Bone marrow aspirate smear. 40× oil immersion — 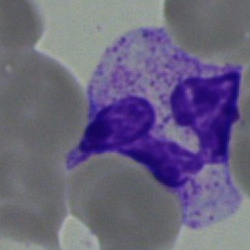Morphological class = segmented neutrophil.